Bone marrow aspirate smear:
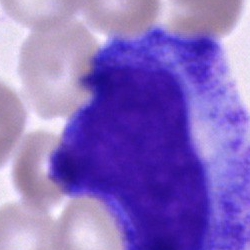 Impression — promyelocyte.